Cell of interest centered in the field · bone marrow smear — 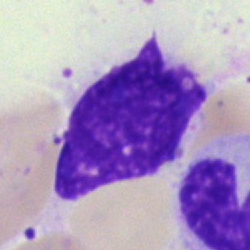This is an artefact.